Bone marrow aspirate smear.
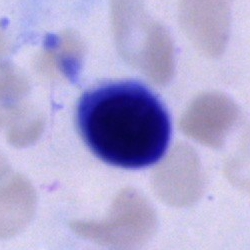
Q: What is the morphological classification of this cell?
A: This is an unidentifiable cell.